Brightfield, 40× oil-immersion objective; bone marrow aspirate smear; single-cell crop — 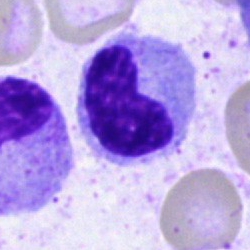Morphological class = segmented neutrophil.